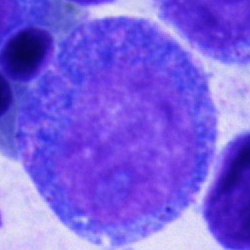

Q: What cell is this?
A: Promyelocyte.